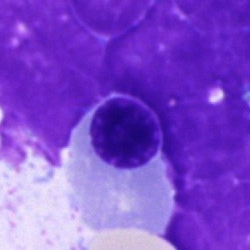
Q: What type of cell is this?
A: It is a nucleated red blood cell.